Bone marrow smear — 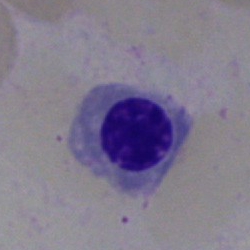
Classification = erythroblast.